Peripheral blood film · Romanowsky stain — 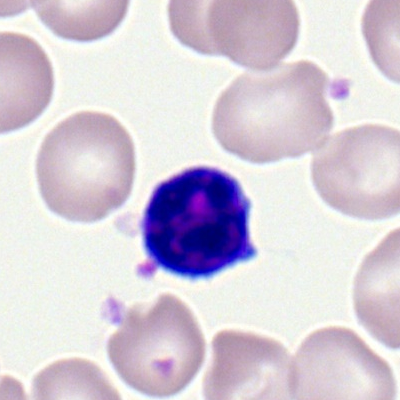

Typical lymphocyte.